Bone marrow aspirate smear. 250 by 250 pixels. May-Grünwald-Giemsa stain.
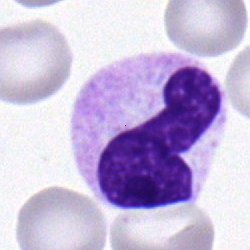Q: What is shown here?
A: A stab cell.